May-Grünwald-Giemsa/Pappenheim stain; bone marrow smear; field centered on one cell:
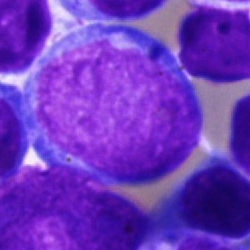

Q: Identify the cell.
A: Blast.